Bone marrow aspirate smear:
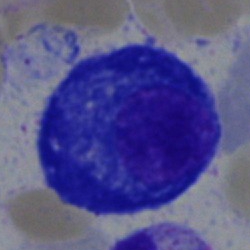

The classification is plasma cell.